Bone marrow smear; 40× objective, oil immersion
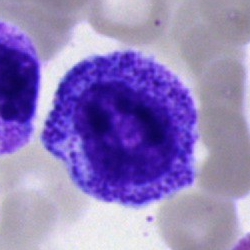 Q: What cell is this?
A: It is a promyelocyte.